Brightfield, 40× oil-immersion objective · bone marrow aspirate smear · Pappenheim-stained:
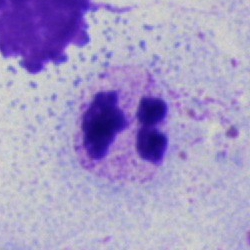

{"cell_type": "segmented neutrophil", "lineage": "myeloid"}